Bone marrow aspirate smear.
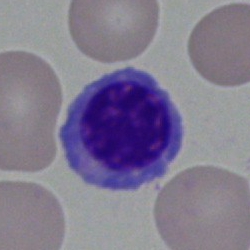 This is a nucleated red blood cell.